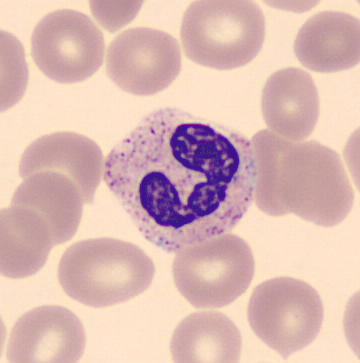 Cell = polymorphonuclear neutrophil. Acquisition: Peripheral blood smear.